Bone marrow aspirate smear · cell of interest centered in the field — 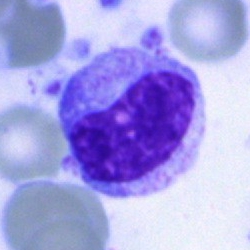
Q: What is shown here?
A: This is a metamyelocyte.